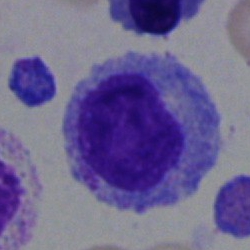

Morphology — myelocyte.